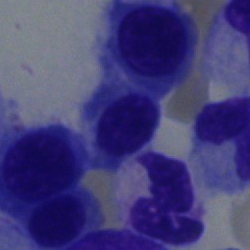Impression → nucleated red cell.